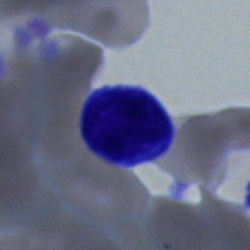Cell at the center identified as a lymphocyte.